Brightfield, 40× oil-immersion objective. Bone marrow smear. Cropped around one cell: 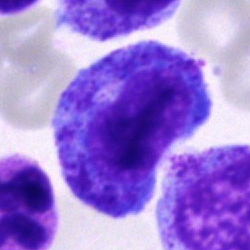 Morphology consistent with a progranulocyte.